Peripheral blood film.
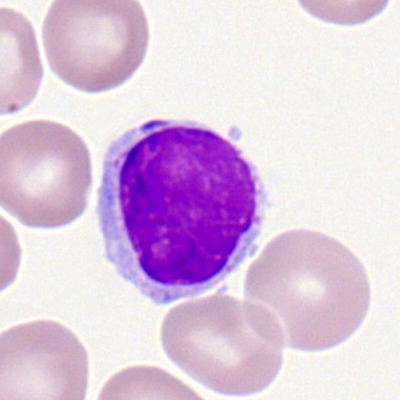This is a typical lymphocyte.